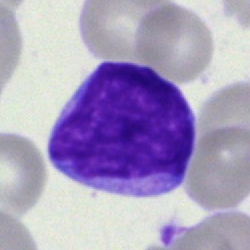
Q: Identify the cell.
A: Blast.